Peripheral blood film:
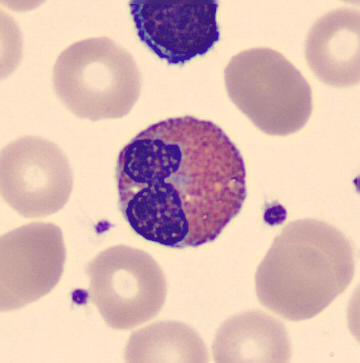 {"cell_type": "eosinophilic granulocyte", "lineage": "myeloid"}